Bone marrow aspirate smear
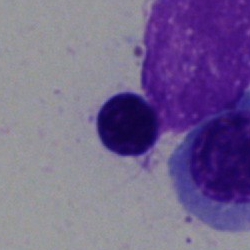
Cell = unidentifiable cell.